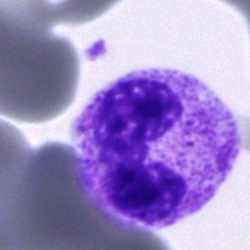
The cell is segmented neutrophil.